Bone marrow aspirate smear — 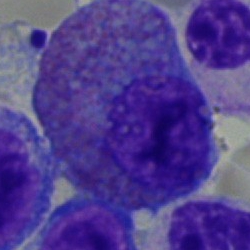Morphology → eosinophilic granulocyte.